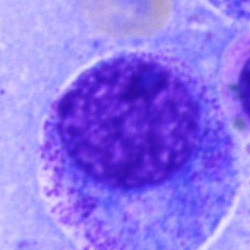 Cell type — progranulocyte.